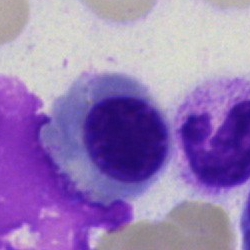
{"cell_type": "nucleated red blood cell", "lineage": "erythroid"}